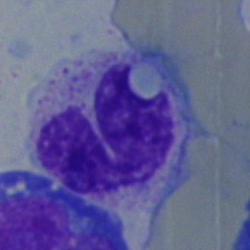 Morphology → band-form neutrophil.